Cell of interest centered in the field · Pappenheim-stained · bone marrow smear — 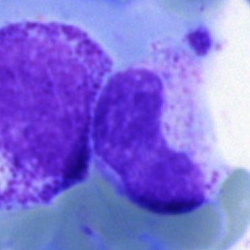

Q: What is shown here?
A: Stab cell.